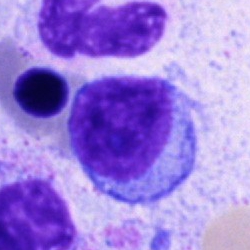 {"cell_type": "lymphocyte", "lineage": "lymphoid"}